Image size 250×250 · bone marrow aspirate smear:
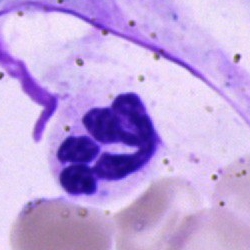
This is a neutrophil (segmented).